Bone marrow smear.
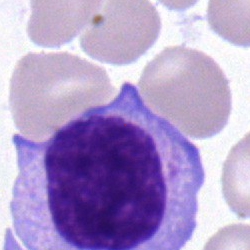

Specimen: bone marrow smear.
Cell type: lymphocyte.
Lineage: lymphoid.